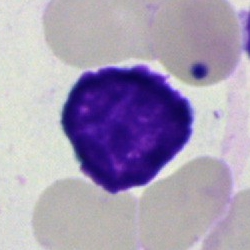Cell type = artefact.